Bone marrow smear.
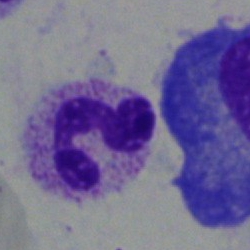

Segmented neutrophil.